Bone marrow smear.
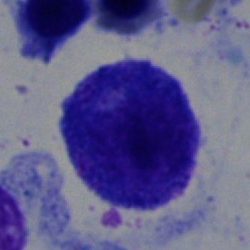
Morphology consistent with a progranulocyte.